Bone marrow smear.
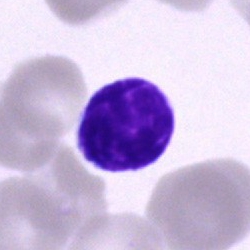

A lymphocyte.